May-Grünwald-Giemsa/Pappenheim stain; bone marrow smear; single-cell crop — 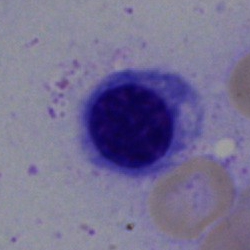 A nucleated red cell.